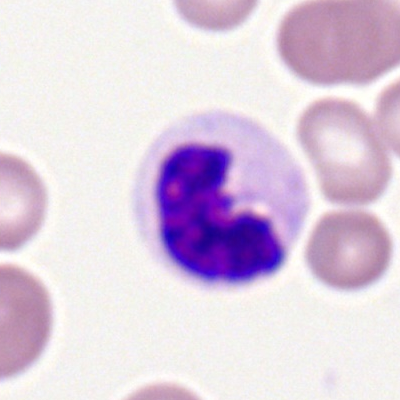
Morphology — polymorphonuclear neutrophil.